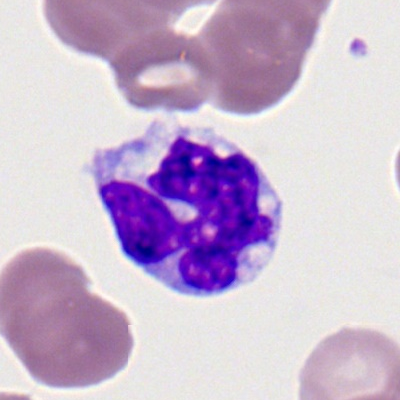
The cell is monocyte.